Bone marrow aspirate smear; image size 250×250: 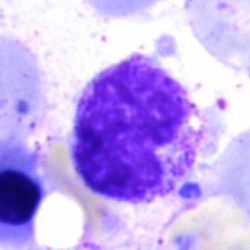

The cell shown is a metamyelocyte.